Bone marrow smear; field centered on one cell:
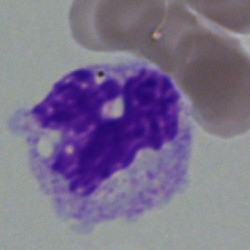Showing a polymorphonuclear neutrophil.